Bone marrow smear — 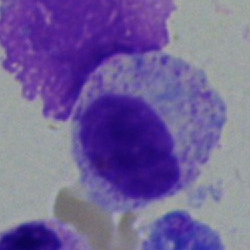
Classification = myelocyte.